Image size 250×250 · bone marrow aspirate smear: 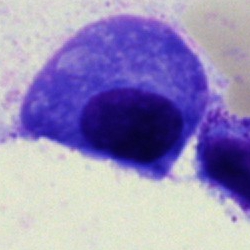

The cell type is plasmacyte.